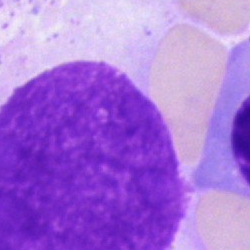
Q: What is shown here?
A: An artifact.